40× objective, oil immersion. Bone marrow aspirate smear. Cropped around one cell
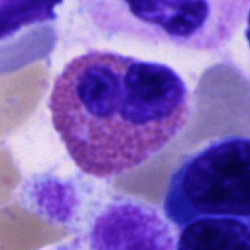 The classification is eosinophilic granulocyte.